Bone marrow smear; Pappenheim-stained:
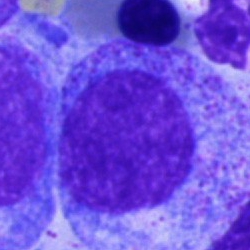

A promyelocyte.